Bone marrow aspirate smear — 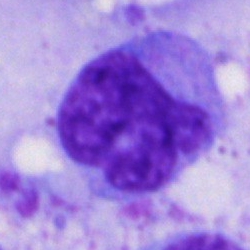 A monocyte.